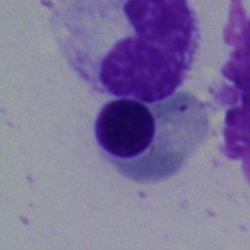
Cell — normoblast.